Bone marrow aspirate smear:
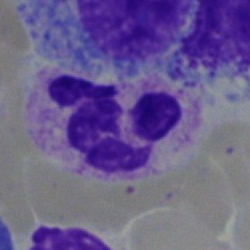

Specimen: bone marrow smear.
Cell: polymorphonuclear neutrophil.
Lineage: myeloid.